May-Grünwald-Giemsa/Pappenheim stain. Bone marrow aspirate smear.
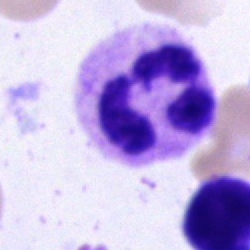

Classification: neutrophil (segmented).